Bone marrow smear
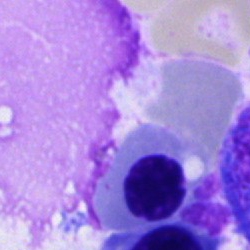Specimen: bone marrow smear.
Cell type: normoblast.
Lineage: erythroid.